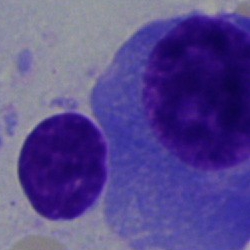
Morphology consistent with a plasmacyte.